Cell of interest centered in the field. Bone marrow aspirate smear: 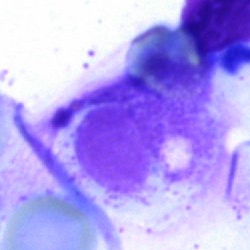 Specimen: bone marrow aspirate smear.
Morphological class: artifact.